Bone marrow aspirate smear: 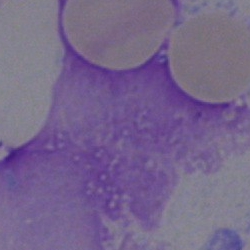

An artefact.